Field centered on one cell · 40× objective, oil immersion · bone marrow smear: 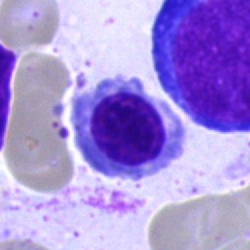

Q: What is the morphological classification of this cell?
A: Nucleated red cell.